Bone marrow smear.
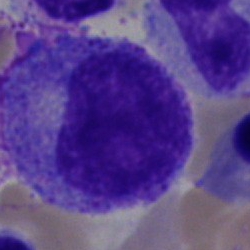
Showing a promyelocyte.